Peripheral blood smear — 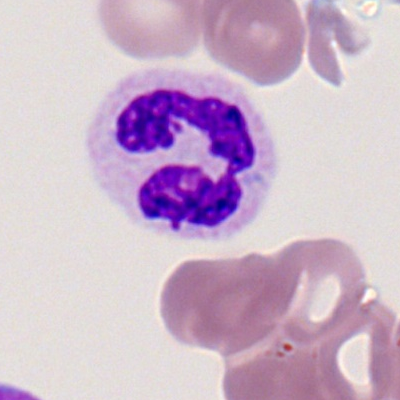 {"cell_type": "neutrophil (segmented)", "lineage": "myeloid"}